Bone marrow aspirate smear · MGG-stained: 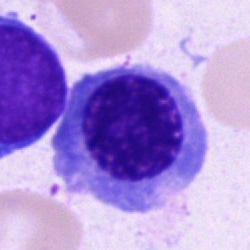 The classification is nucleated red cell.